Peripheral blood smear — 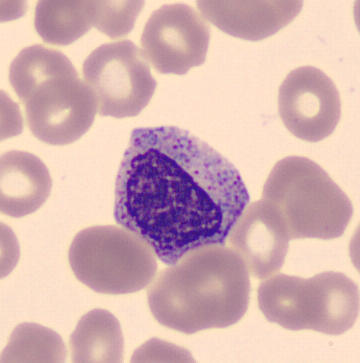

Identified as a myelocyte.